Bone marrow aspirate smear
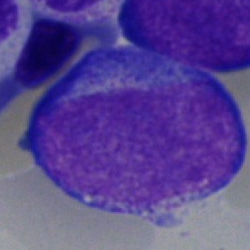 Specimen: bone marrow smear.
Morphological class: blast.